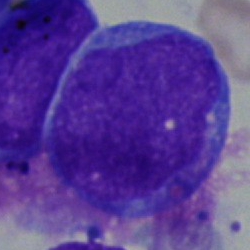

Cell: blast.